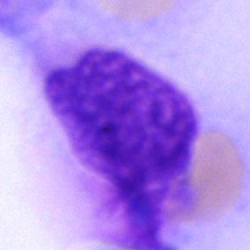Artifact.